Bone marrow smear. MGG-stained
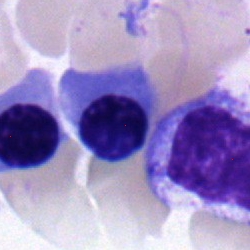
The cell type is normoblast.